Bone marrow smear: 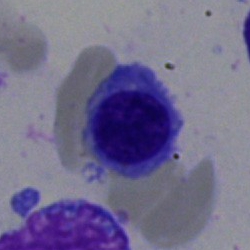

Showing a nucleated red blood cell.